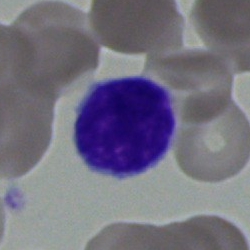Cell: lymphocyte.